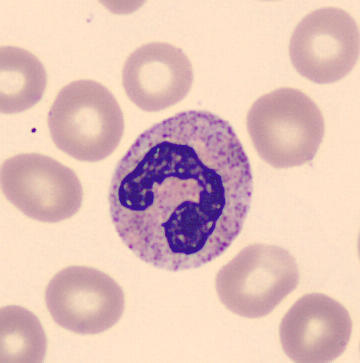Preparation: Imaged on a CellaVision DM96 analyser; cell of interest centered in the field.
Specimen: peripheral blood smear.
Cell type: segmented neutrophil.
Lineage: myeloid.